Pappenheim-stained · bone marrow aspirate smear.
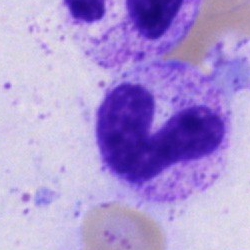

Impression — band-form neutrophil.